Bone marrow smear
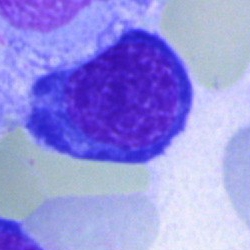
Cell: normoblast.